Bone marrow aspirate smear — 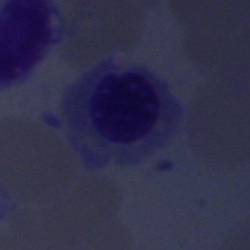
{"cell_type": "normoblast"}